Bone marrow smear: 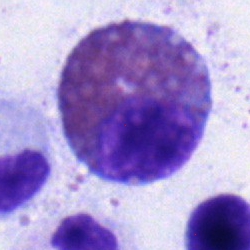The cell type is eosinophilic granulocyte.